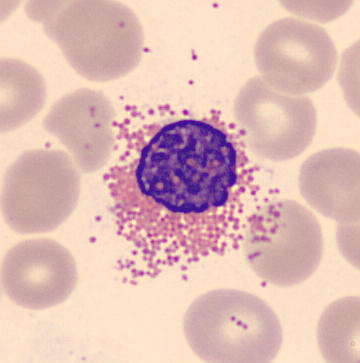 Image: Peripheral blood smear. Identified as an eosinophil.